Brightfield microscopy, 40× oil immersion. Bone marrow smear: 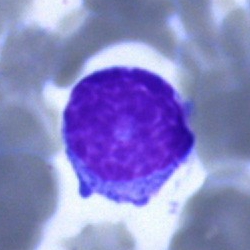

Showing a lymphocyte.